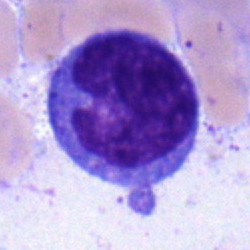 Cell type: monocyte.